Bone marrow aspirate smear
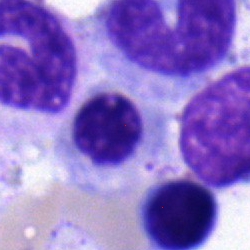

Specimen: bone marrow smear.
Cell: nucleated red blood cell.
Lineage: erythroid.